May-Grünwald-Giemsa stain; 250×250; bone marrow aspirate smear.
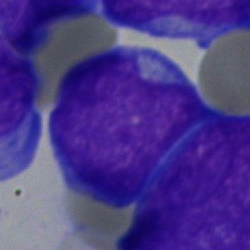Cell at the center identified as a blast.